Peripheral blood film
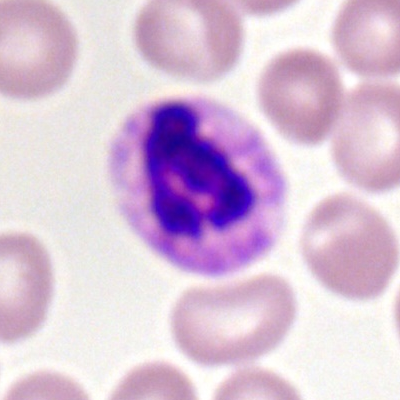The cell shown is a segmented neutrophil.